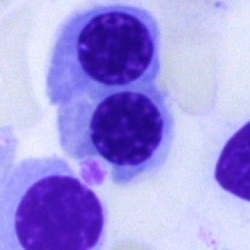Impression → normoblast.